Bone marrow smear:
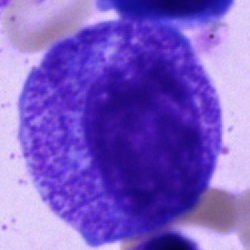 {"cell_type": "progranulocyte"}